Bone marrow smear · field centered on one cell:
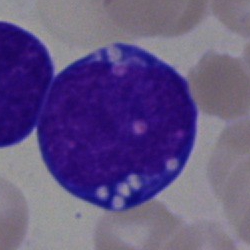

Showing a blast.